Bone marrow smear
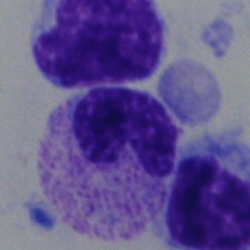Classification — metamyelocyte.